Bone marrow aspirate smear — 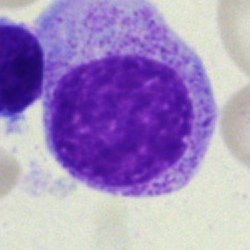

A myelocyte.